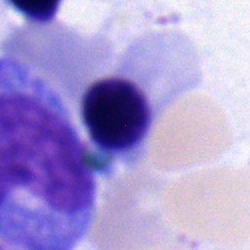
Bone marrow smear showing a nucleated red blood cell.